Peripheral blood film — 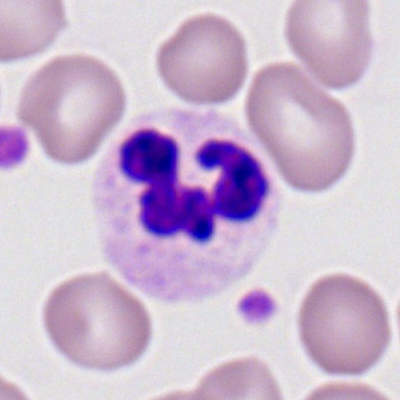

A segmented neutrophil.